Peripheral blood film:
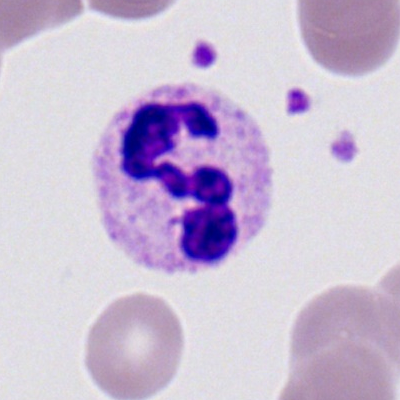This is a polymorphonuclear neutrophil.